Bone marrow smear: 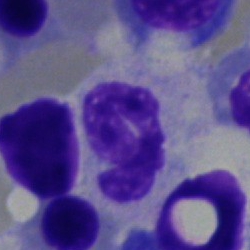 Morphology → neutrophil (segmented).